Bone marrow aspirate smear: 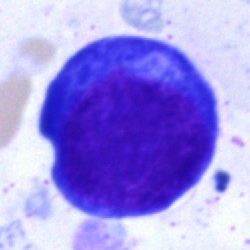 Q: Which cell type is shown here?
A: A proerythroblast.